400×400 · peripheral blood smear.
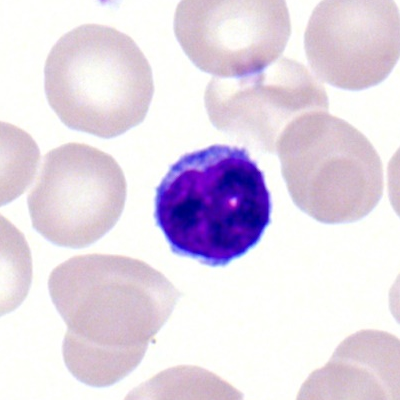
Specimen: peripheral blood smear.
Cell: lymphocyte.